Peripheral blood film · 400×400 px · Romanowsky-stained.
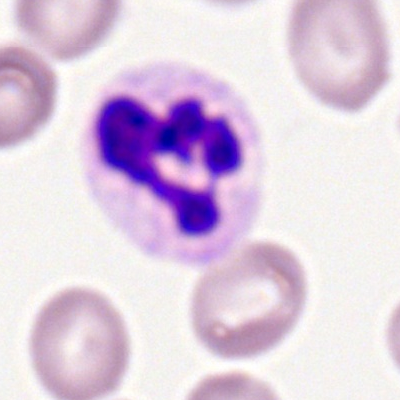 This is a polymorphonuclear neutrophil.